Imaged on a CellaVision DM96 analyser · peripheral blood smear.
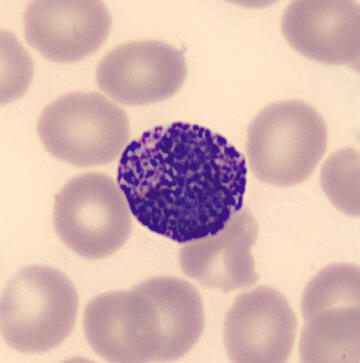 Cell type — basophilic granulocyte.